Bone marrow smear:
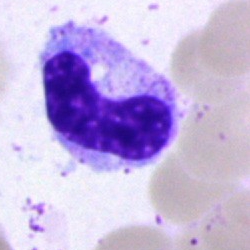Showing a stab cell.